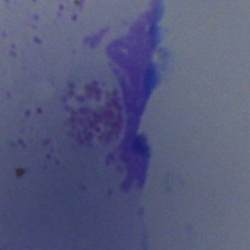 An artifact on a bone marrow smear.